Bone marrow smear:
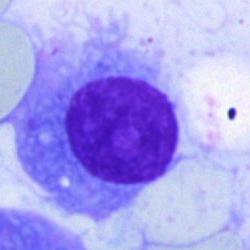
Cell: plasmacyte.